40× oil immersion; bone marrow smear — 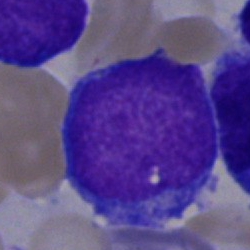
Showing a blast cell.